Bone marrow aspirate smear · cropped around one cell · image size 250×250: 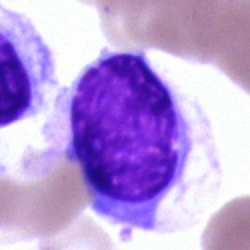Morphology consistent with a hairy cell.